Single-cell crop; peripheral blood smear — 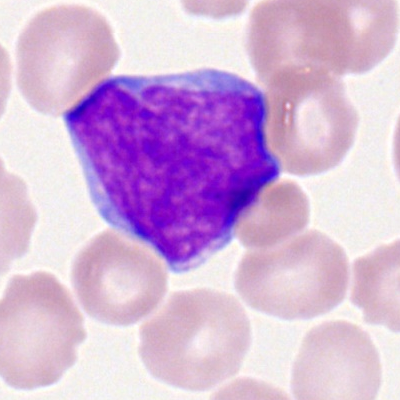Cell type: myeloid blast.